Bone marrow smear.
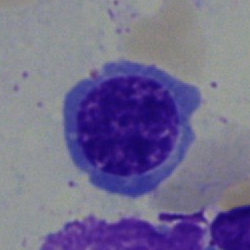Nucleated red cell.